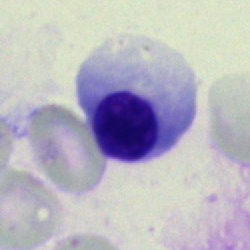Bone marrow aspirate smear, cell at the center — normoblast.